MGG-stained; image size 250×250; bone marrow aspirate smear:
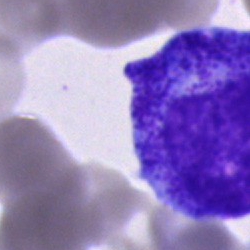Morphology consistent with a promyelocyte.